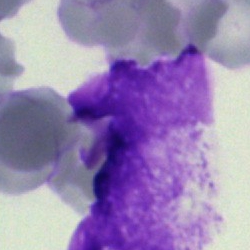

Cell type — artifact.